Bone marrow aspirate smear · MGG-stained · cell of interest centered in the field.
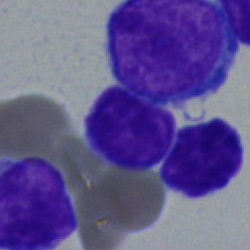 Cell type: lymphocyte.